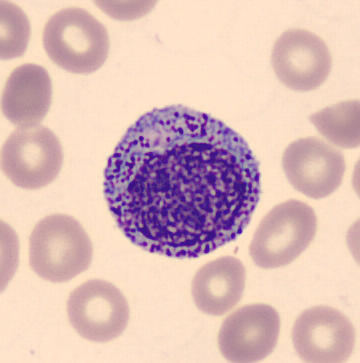A progranulocyte.